Bone marrow smear
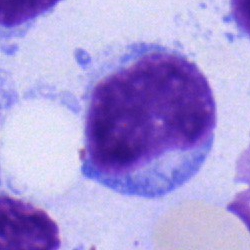
Impression — lymphocyte.